Bone marrow smear. Cropped around one cell: 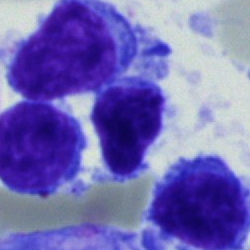

Impression — lymphocyte.